Single-cell crop · bone marrow aspirate smear · 250 by 250 pixels: 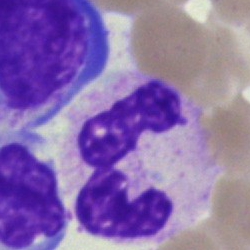
Specimen: bone marrow smear.
Cell type: segmented neutrophil.